250 by 250 pixels. Bone marrow smear: 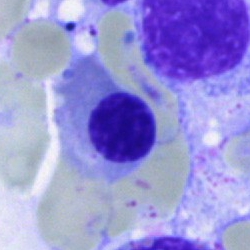Cell type — normoblast.